Bone marrow aspirate smear; field centered on one cell.
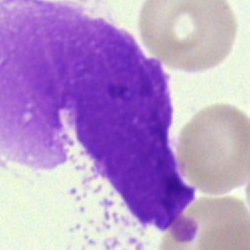

Q: What is shown here?
A: An artefact.